Bone marrow aspirate smear: 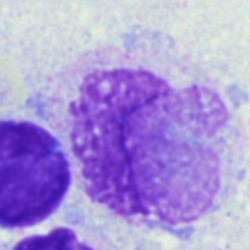The cell shown is an artifact.